Bone marrow aspirate smear: 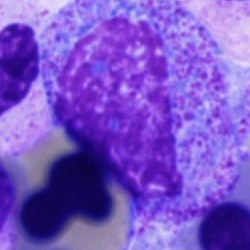
The cell shown is a promyelocyte.